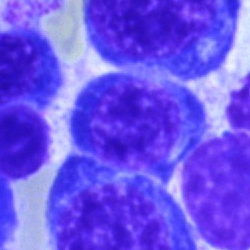Showing an erythroblast.